Peripheral blood film
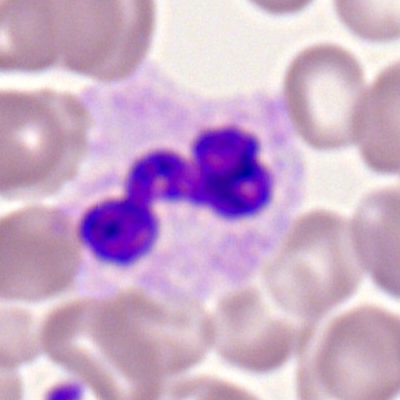Morphology — neutrophil (segmented).